Bone marrow aspirate smear. Brightfield microscopy, 40× oil immersion. Pappenheim-stained:
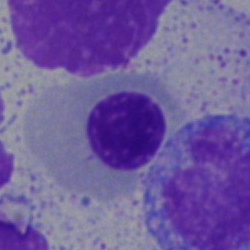
This is an erythroblast.